Bone marrow aspirate smear — 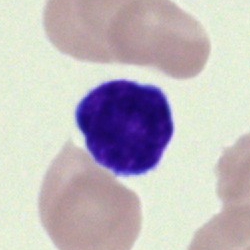

Q: Identify the cell.
A: A lymphocyte.